Bone marrow smear: 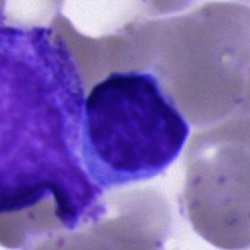This is a lymphocyte.